Bone marrow smear; image size 250×250.
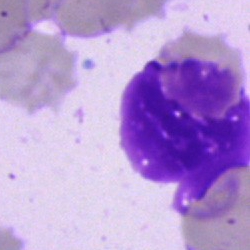
Showing an artifact.